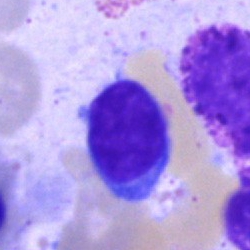

The morphological class is lymphocyte.